Bone marrow smear.
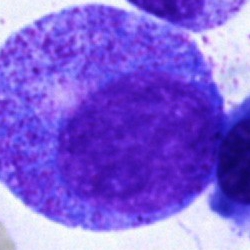

Specimen: bone marrow smear.
Cell: progranulocyte.